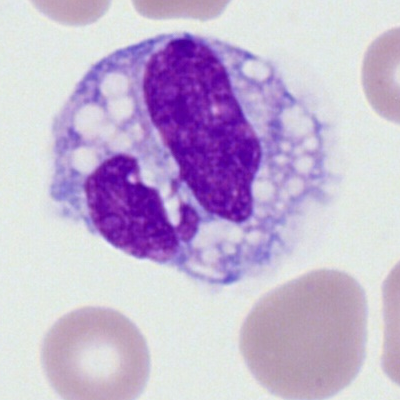
Monocyte.